Bone marrow aspirate smear.
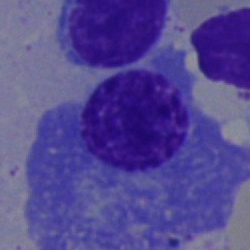
Classification — plasmacyte.